Brightfield microscopy, 40× oil immersion · bone marrow smear:
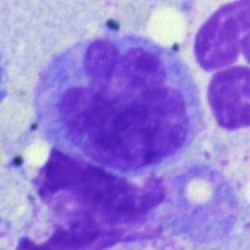

The cell is monocyte.